Bone marrow smear. 250×250 px:
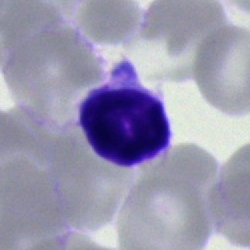 Q: Identify the cell.
A: It is a lymphocyte.